Cell of interest centered in the field · bone marrow aspirate smear · 250×250
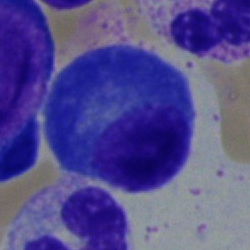 Morphological class = plasma cell.